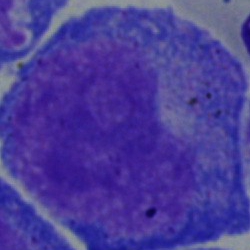

Specimen: bone marrow aspirate smear.
Classification: promyelocyte.
Lineage: myeloid.